Bone marrow smear: 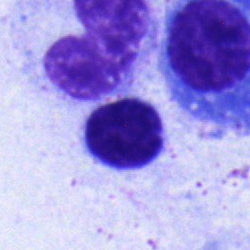Cell at the center identified as a lymphocyte.